Cropped around one cell; peripheral blood film; 400 by 400 pixels: 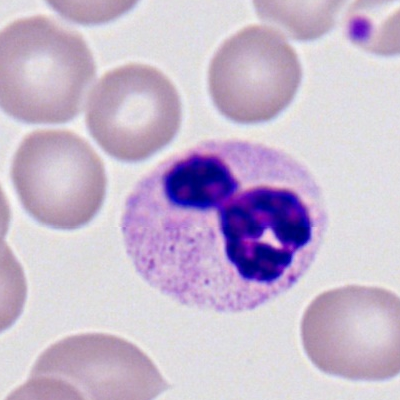A segmented neutrophil.